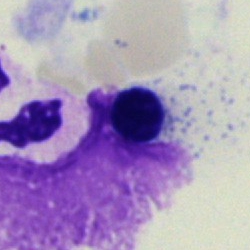The cell shown is an erythroblast.